Peripheral blood film: 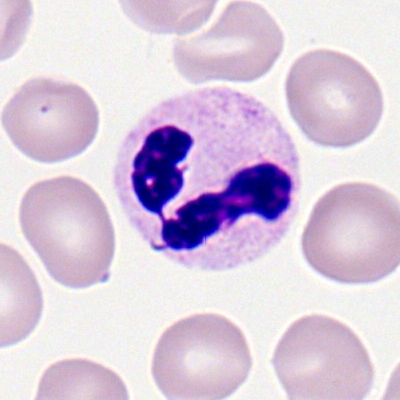

This is a neutrophil (segmented).